Imaged on a CellaVision DM96 analyser; peripheral blood film:
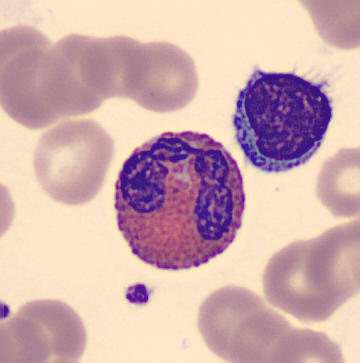 Q: What is shown here?
A: It is an eosinophilic granulocyte.